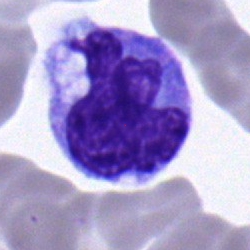 A monocyte on a bone marrow smear.